Peripheral blood smear — 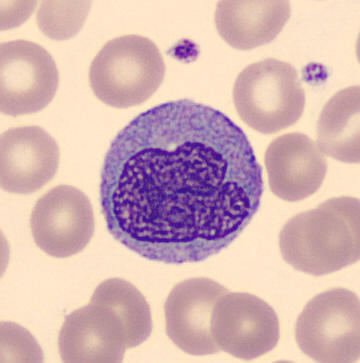Q: What is the morphological classification of this cell?
A: A monocyte.